Bone marrow smear; Pappenheim-stained; 40× objective, oil immersion: 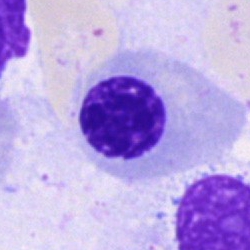 Q: Which cell type is shown here?
A: It is a nucleated red cell.